Peripheral blood smear.
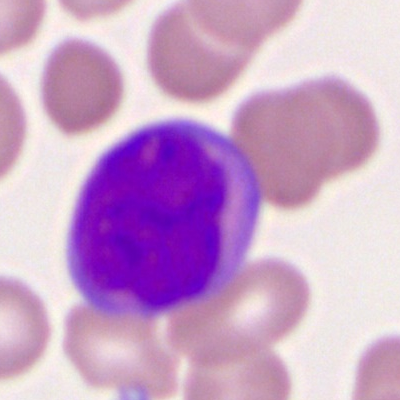 Morphology → myeloblast.